Peripheral blood smear. Cropped around one cell — 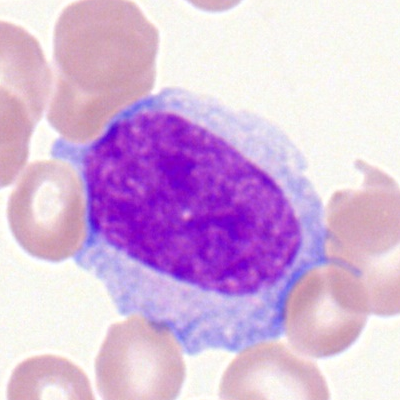

Morphological class = monocyte.